Image size 250×250 · bone marrow smear:
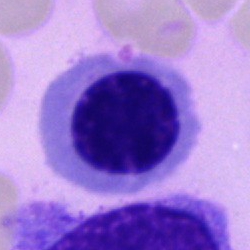

Morphology consistent with a nucleated red blood cell.